Bone marrow aspirate smear
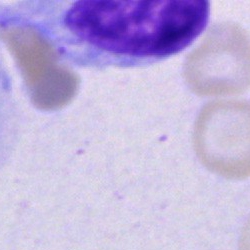

Q: Which cell type is shown here?
A: Unidentifiable cell.